Bone marrow aspirate smear:
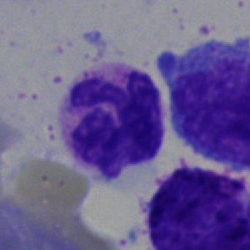
Q: What is shown here?
A: Polymorphonuclear neutrophil.